Bone marrow aspirate smear — 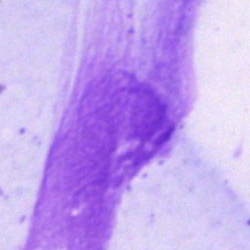

Cell at the center identified as an artifact.